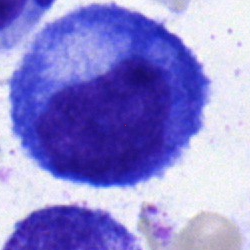Impression — promyelocyte.